Peripheral blood film — 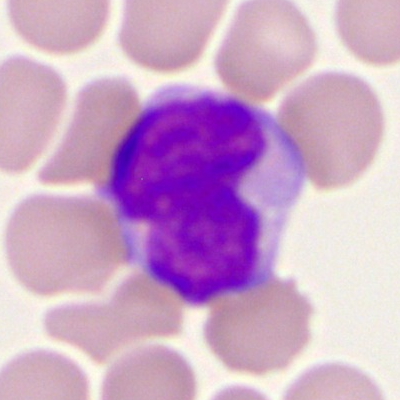
Impression — myeloid blast.